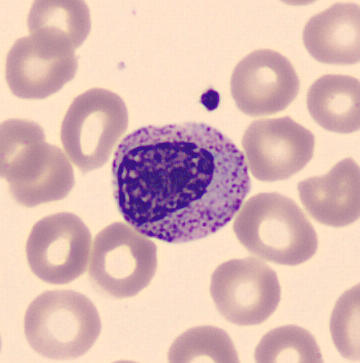

Q: What cell is this?
A: Metamyelocyte.
Acquisition: Peripheral blood smear.